Bone marrow aspirate smear: 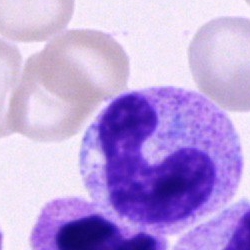

Specimen: bone marrow aspirate smear.
Morphological class: band neutrophil.